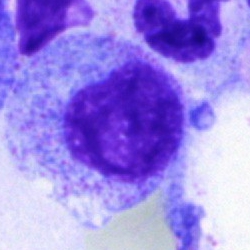
Specimen: bone marrow aspirate smear.
Morphological class: promyelocyte.